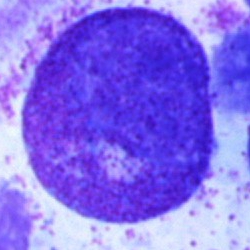
A progranulocyte.